Pappenheim-stained · bone marrow smear:
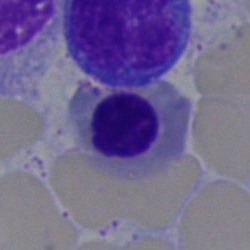
Morphological class: erythroblast.